Peripheral blood film.
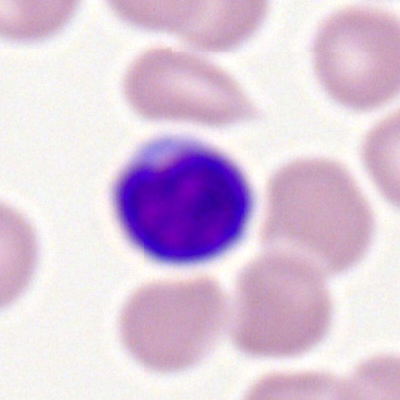

Cell at the center identified as a lymphocyte.